Bone marrow aspirate smear
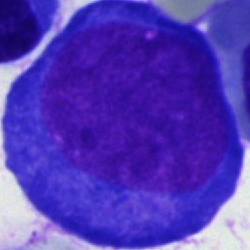 Pronormoblast.